May-Grünwald-Giemsa/Pappenheim stain; bone marrow smear:
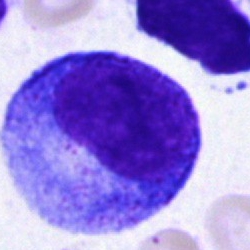 Showing a promyelocyte.